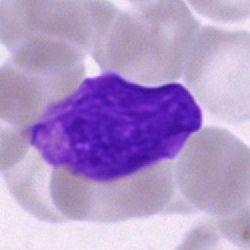
Q: What cell is this?
A: This is an unidentifiable cell.